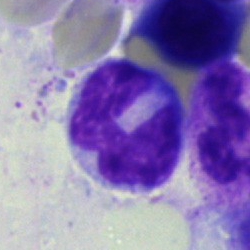The cell is monocyte.